Bone marrow smear
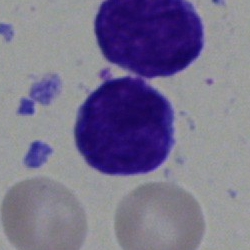 Q: What is the morphological classification of this cell?
A: It is a lymphocyte.